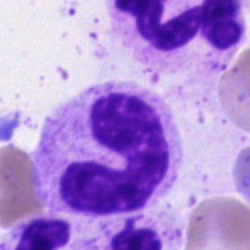Impression → band-form neutrophil.